Bone marrow smear; MGG-stained
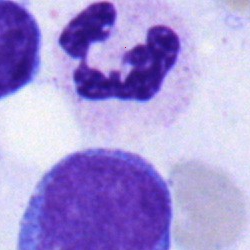

Q: What is shown here?
A: Polymorphonuclear neutrophil.